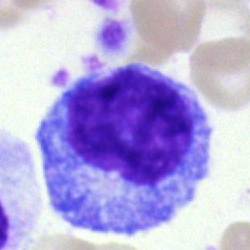Impression — progranulocyte.